MGG-stained; bone marrow aspirate smear.
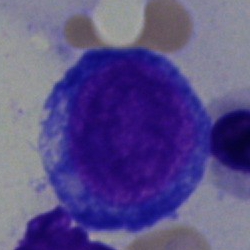 Specimen: bone marrow aspirate smear.
Cell type: proerythroblast.
Lineage: erythroid.